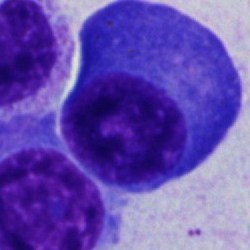
Cell at the center identified as a plasmacyte.